40× oil immersion; bone marrow smear: 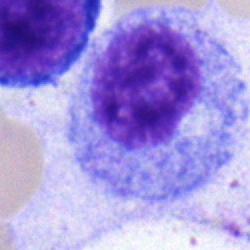

Impression → progranulocyte.